Brightfield, 40× oil-immersion objective. Bone marrow smear: 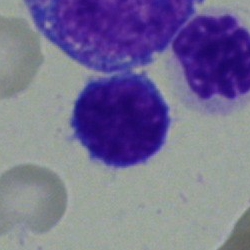Cell at the center identified as a lymphocyte.